Bone marrow smear
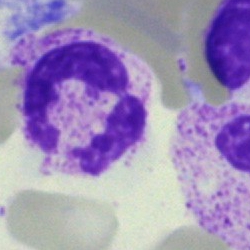Specimen: bone marrow smear.
Morphological class: polymorphonuclear neutrophil.
Lineage: myeloid.